Cell of interest centered in the field; bone marrow aspirate smear; image size 250×250.
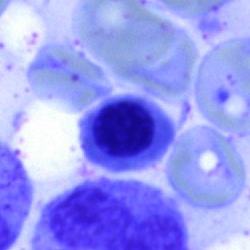
{"cell_type": "nucleated red blood cell", "lineage": "erythroid"}